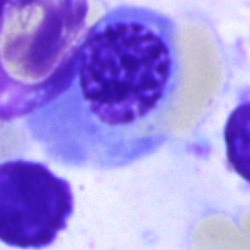

Q: Identify the cell.
A: It is an erythroblast.